Field centered on one cell; bone marrow aspirate smear:
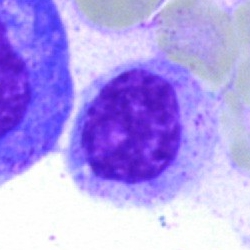
Morphological class = myelocyte.